Bone marrow smear:
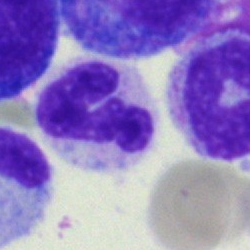Impression → segmented neutrophil.